Bone marrow smear.
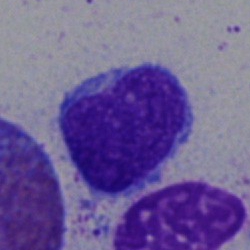Morphology consistent with a blast cell.